Bone marrow aspirate smear.
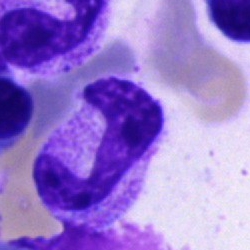 {"cell_type": "neutrophil (segmented)", "lineage": "myeloid"}